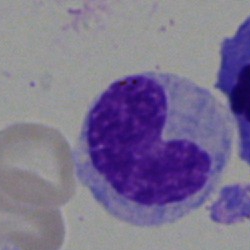
Q: What cell is this?
A: This is a stab cell.